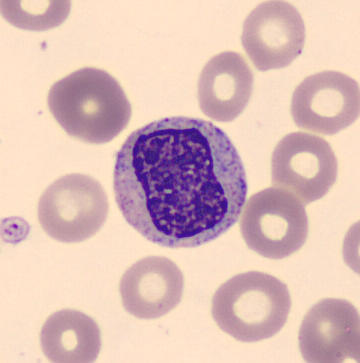

Cell — myelocyte.

Preparation: Peripheral blood smear; single-cell crop.